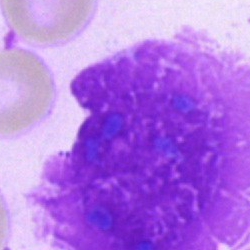

Classification: artifact.